Brightfield microscopy, 40× oil immersion. Bone marrow smear. Image size 250×250 — 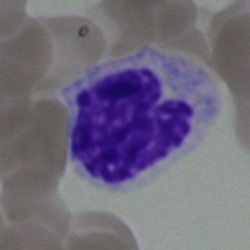

Q: What cell is this?
A: It is a neutrophil (band).